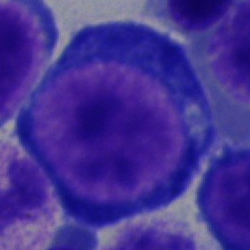 The cell type is proerythroblast.